Bone marrow smear.
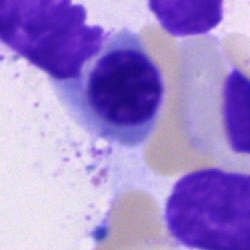

Specimen: bone marrow aspirate smear.
Cell type: nucleated red blood cell.
Lineage: erythroid.